Bone marrow aspirate smear:
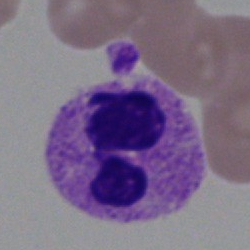Cell type — polymorphonuclear neutrophil.